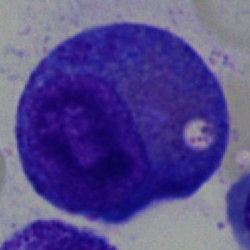Bone marrow smear showing an eosinophil.